Bone marrow smear; cell of interest centered in the field:
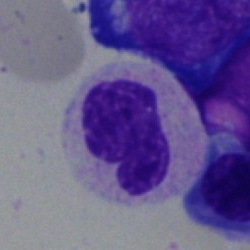A stab cell.